Peripheral blood film.
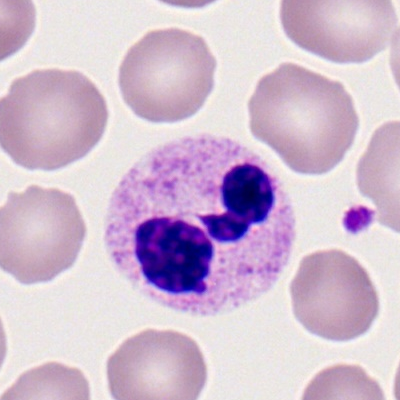

{"cell_type": "neutrophil (segmented)", "lineage": "myeloid"}